250 by 250 pixels; bone marrow aspirate smear: 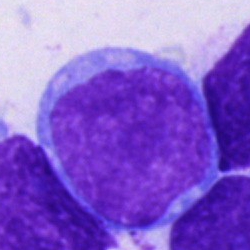
Q: Identify the cell.
A: Blast.